Bone marrow aspirate smear.
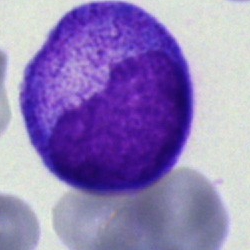 {"cell_type": "promyelocyte"}